Bone marrow aspirate smear:
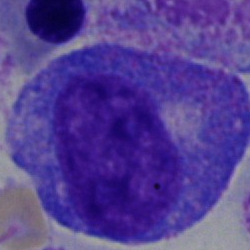
Cell: progranulocyte.